Cropped around one cell · bone marrow smear.
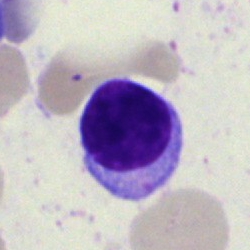 Morphology consistent with a lymphocyte.